Bone marrow aspirate smear: 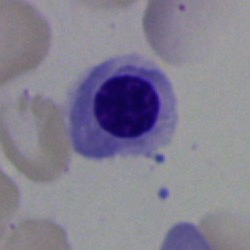

Q: Which cell type is shown here?
A: This is a normoblast.